Bone marrow aspirate smear
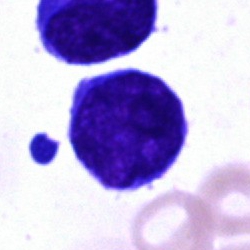

Q: What is shown here?
A: Blast.